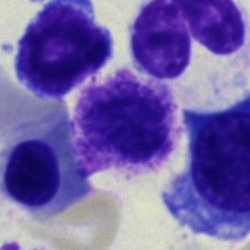 Q: What is shown here?
A: This is an artefact.